Bone marrow aspirate smear — 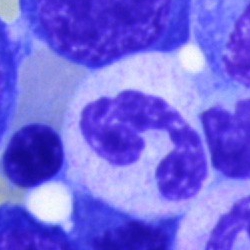 Specimen: bone marrow aspirate smear.
Morphological class: polymorphonuclear neutrophil.
Lineage: myeloid.